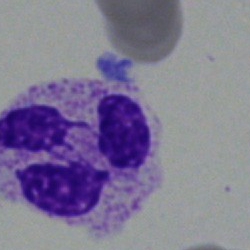 Q: Which cell type is shown here?
A: This is a neutrophil (segmented).